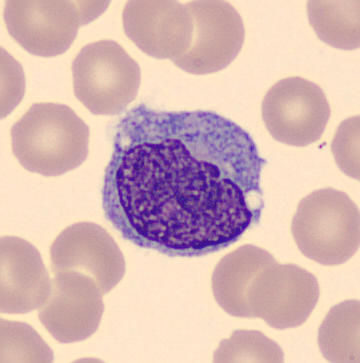Classification: monocyte.